Bone marrow smear
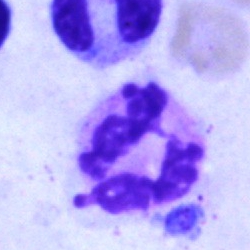 A neutrophil (segmented).